Bone marrow smear — 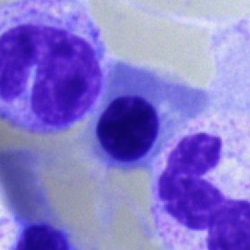 Q: Which cell type is shown here?
A: This is an erythroblast.